Bone marrow smear; brightfield microscopy, 40× oil immersion.
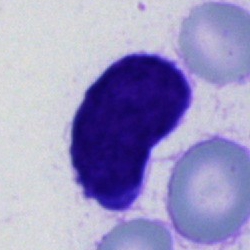This is an unidentifiable cell.